Bone marrow aspirate smear · cropped around one cell · image size 250×250.
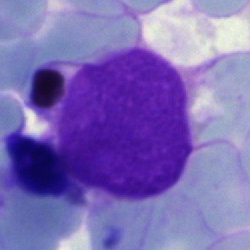
Cell type: artefact.